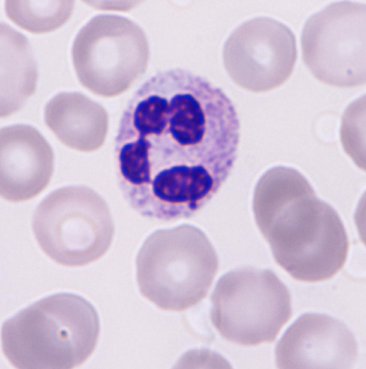Acquisition: Peripheral blood smear. Morphology consistent with a neutrophilic granulocyte.